Bone marrow aspirate smear; 40× objective, oil immersion
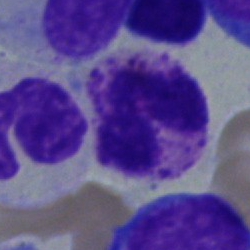A basophilic granulocyte.